Bone marrow aspirate smear; 40× objective, oil immersion
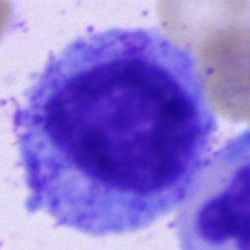
Morphology → progranulocyte.